Image size 250×250; bone marrow smear
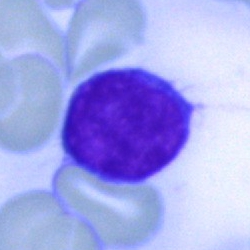 Cell type: lymphocyte.